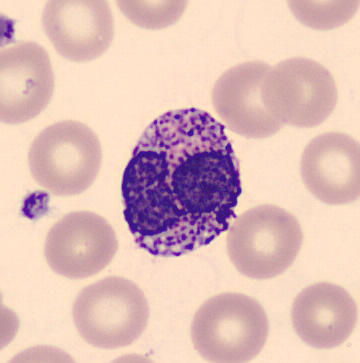
Classification: basophil.